Bone marrow smear
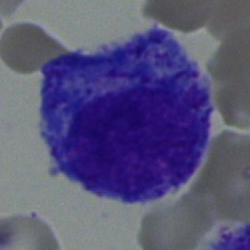
Morphological class = promyelocyte.